May-Grünwald-Giemsa stain · bone marrow aspirate smear:
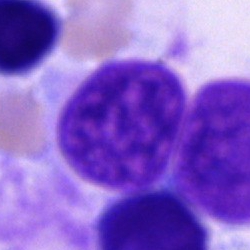
Cell type — artifact.